Bone marrow aspirate smear — 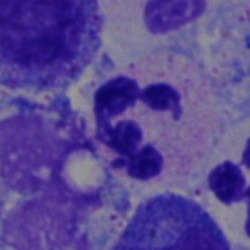

Showing a polymorphonuclear neutrophil.